400 by 400 pixels · peripheral blood film
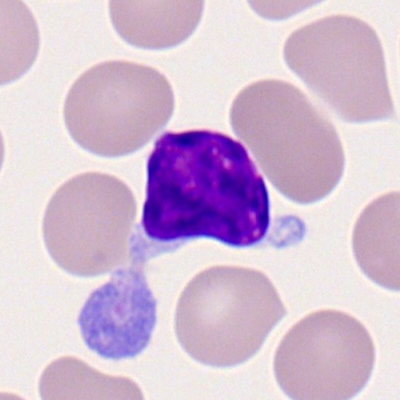
The cell type is typical lymphocyte.